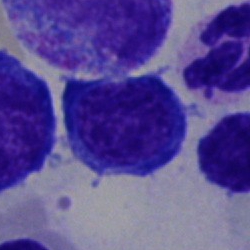 A nucleated red cell.